Cell of interest centered in the field. Bone marrow smear. Brightfield microscopy, 40× oil immersion: 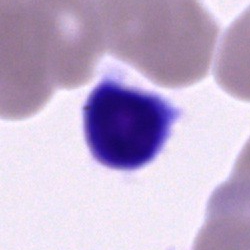

Specimen: bone marrow aspirate smear.
Morphological class: unidentifiable cell.